Bone marrow smear — 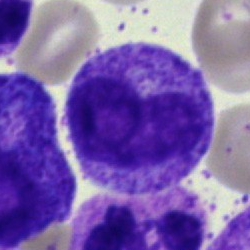

Showing a metamyelocyte.